250×250 · bone marrow aspirate smear · May-Grünwald-Giemsa/Pappenheim stain
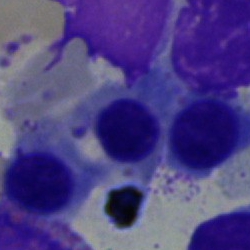

Specimen: bone marrow aspirate smear.
Morphological class: nucleated red blood cell.
Lineage: erythroid.